250×250 px. Bone marrow smear:
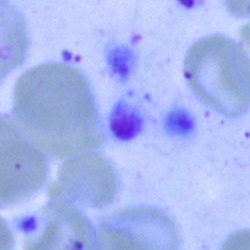

This is an artifact.